Bone marrow aspirate smear · 250×250: 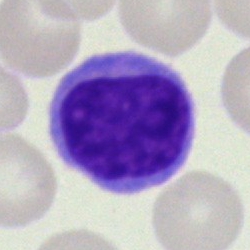This is a lymphocyte.